Cropped around one cell. Romanowsky-stained. Peripheral blood smear
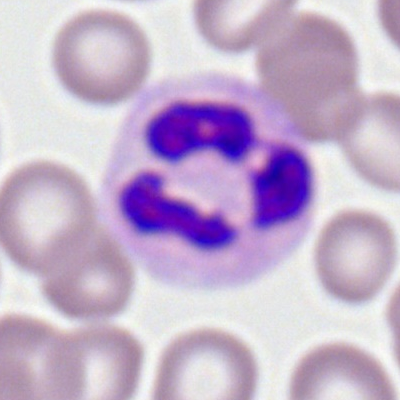
This is a neutrophil (segmented).